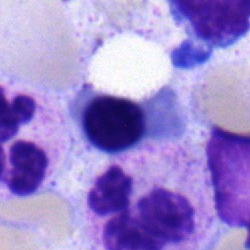

Specimen: bone marrow aspirate smear.
Cell: nucleated red blood cell.
Lineage: erythroid.